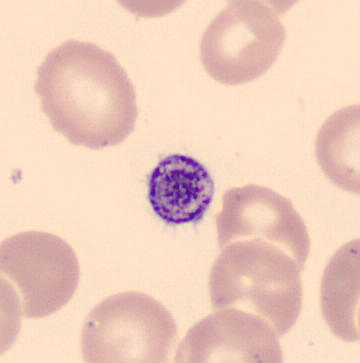

Acquisition: Peripheral blood smear.

Impression — thrombocyte.